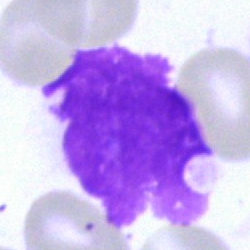Cell at the center identified as an artifact.